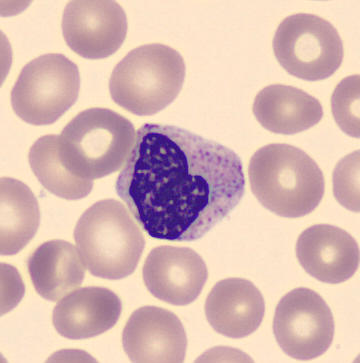 Impression → metamyelocyte.
Preparation: May-Grünwald-Giemsa-stained · peripheral blood smear.